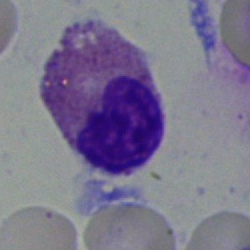 Specimen: bone marrow aspirate smear.
Morphological class: eosinophil.